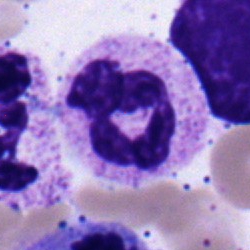Bone marrow aspirate smear, cell at the center — polymorphonuclear neutrophil.